Bone marrow smear: 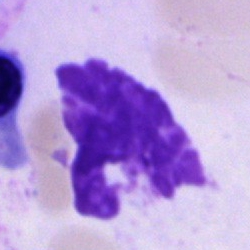

{"cell_type": "artifact"}